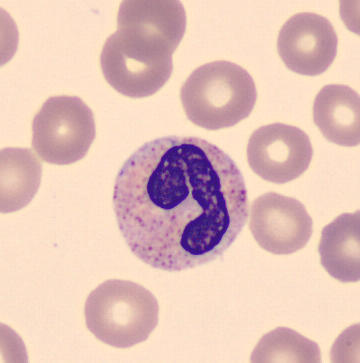

Preparation: Peripheral blood film.
Cell = neutrophil (band).